Bone marrow smear: 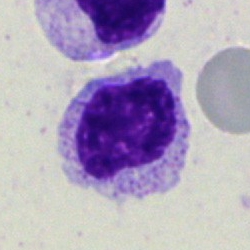 Specimen: bone marrow smear.
Morphological class: myelocyte.
Lineage: myeloid.